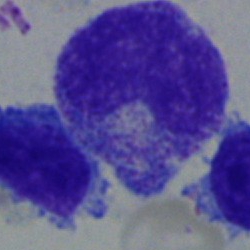Q: What is shown here?
A: Stab cell.